Bone marrow smear — 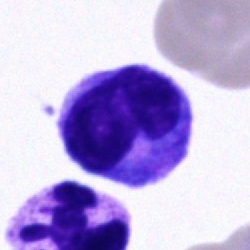
Monocyte.